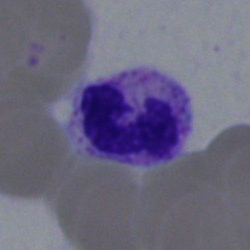 Cell = neutrophil (segmented).